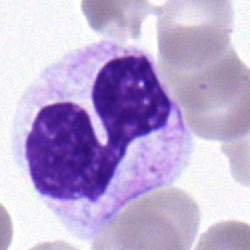

Specimen: bone marrow smear.
Cell: segmented neutrophil.